Image size 250×250 · 40× oil immersion · bone marrow smear.
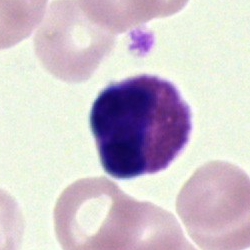Cell type = artefact.